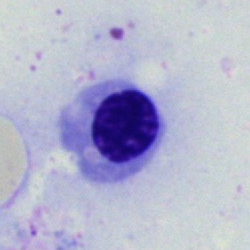Specimen: bone marrow smear.
Cell: erythroblast.
Lineage: erythroid.